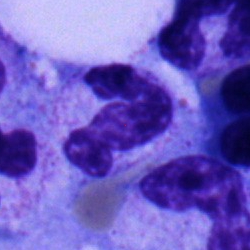 Cell type — neutrophil (segmented).